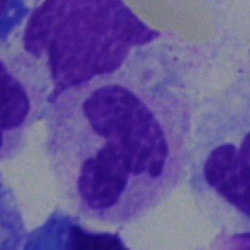

Morphology → neutrophil (band).